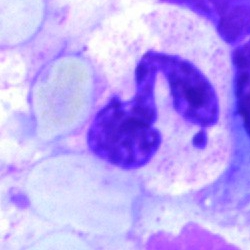

A neutrophil (segmented).